Peripheral blood film — 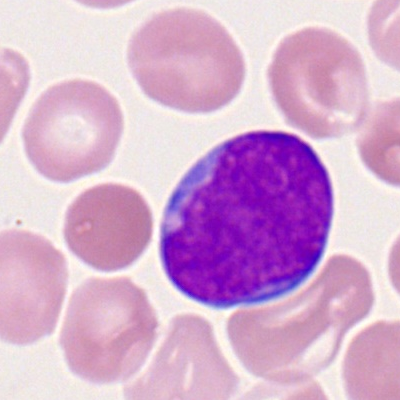

Specimen: peripheral blood smear.
Morphological class: myeloblast.